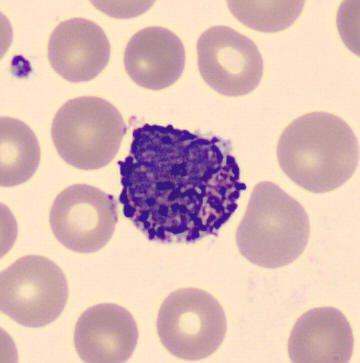The morphological class is basophil.